Bone marrow aspirate smear; field centered on one cell; May-Grünwald-Giemsa stain: 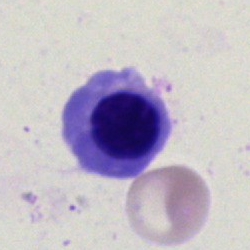
Nucleated red cell.